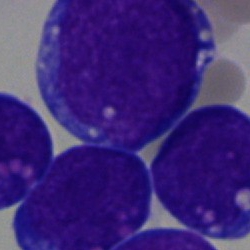Morphology consistent with a blast cell.